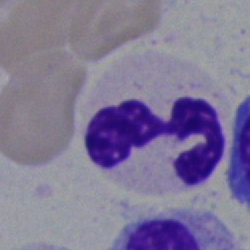Morphological class — polymorphonuclear neutrophil.